Bone marrow smear — 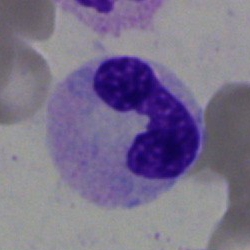
Stab cell.